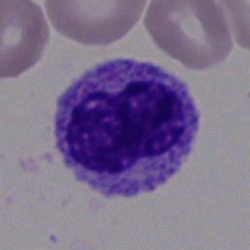Q: What is the morphological classification of this cell?
A: It is a band neutrophil.